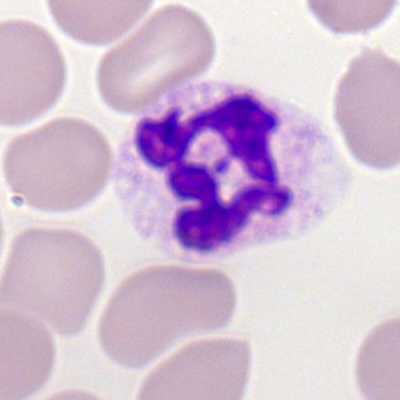 Single-cell crop from a peripheral blood smear: polymorphonuclear neutrophil.